Bone marrow smear: 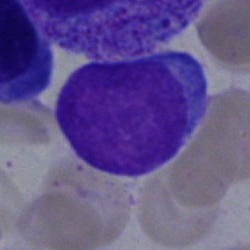
Morphology → lymphocyte.